Bone marrow aspirate smear. Pappenheim-stained
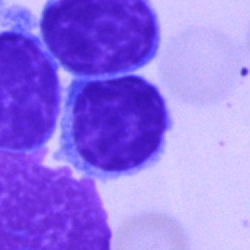
Morphological class: lymphocyte.